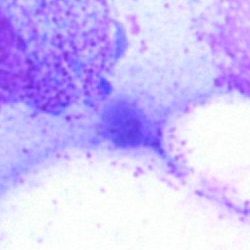 Specimen: bone marrow aspirate smear.
Cell: artifact.